Bone marrow smear.
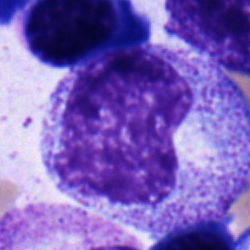Q: What is the morphological classification of this cell?
A: Metamyelocyte.